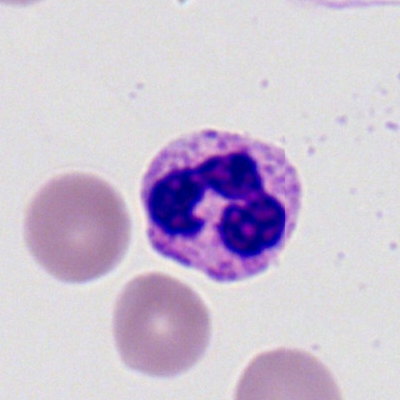

Q: What cell is this?
A: It is a polymorphonuclear neutrophil.